Bone marrow smear: 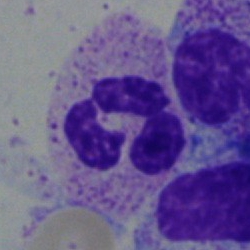

Morphology consistent with a polymorphonuclear neutrophil.